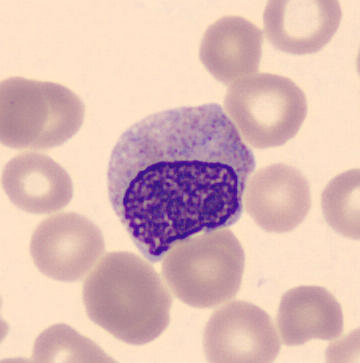 Q: What is shown here?
A: It is a myelocyte.

Peripheral blood smear.